Cell of interest centered in the field · May-Grünwald-Giemsa stain · bone marrow smear.
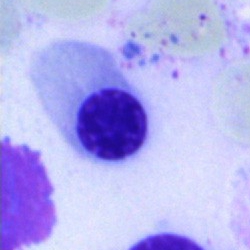Showing an erythroblast.